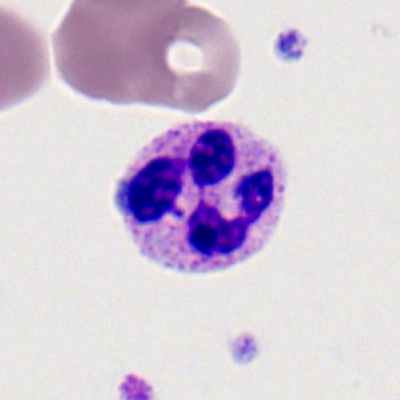Morphological class — polymorphonuclear neutrophil.